Bone marrow aspirate smear; image size 250×250:
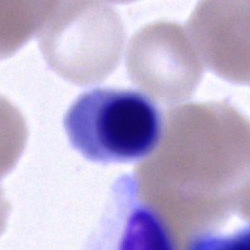

Showing an erythroblast.